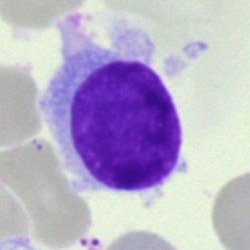{"cell_type": "hairy cell", "lineage": "lymphoid"}